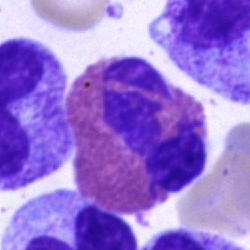Morphological class — eosinophilic granulocyte.